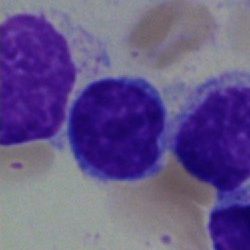 Q: What is shown here?
A: This is a lymphocyte.